Bone marrow aspirate smear — 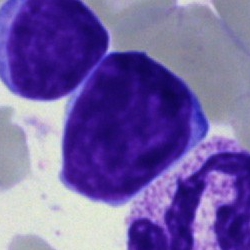Classification — lymphocyte.